Bone marrow aspirate smear. May-Grünwald-Giemsa stain.
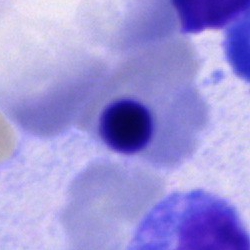Specimen: bone marrow aspirate smear.
Classification: erythroblast.
Lineage: erythroid.